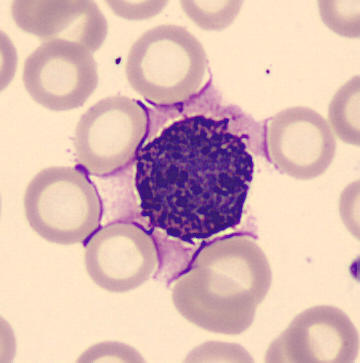
Q: What cell is this?
A: It is a basophilic granulocyte.
Preparation: Peripheral blood film. 360 by 363 pixels.